Bone marrow aspirate smear. 40× objective, oil immersion. Cell of interest centered in the field:
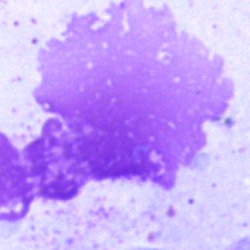 Impression — artefact.